250×250; bone marrow smear; field centered on one cell.
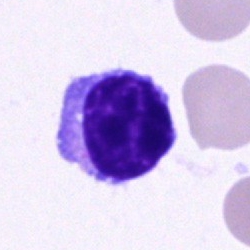
Classification = lymphocyte.